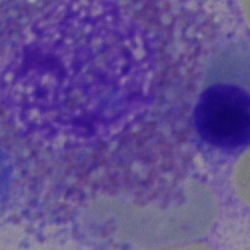
Specimen: bone marrow aspirate smear.
Morphological class: eosinophilic granulocyte.